Bone marrow aspirate smear · 40× objective, oil immersion — 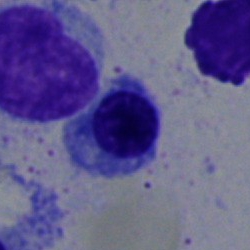Showing a nucleated red blood cell.